Bone marrow aspirate smear · field centered on one cell.
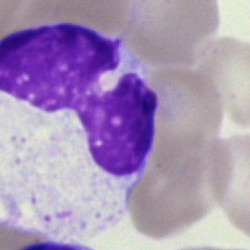

The cell shown is a segmented neutrophil.